Image size 250×250 · May-Grünwald-Giemsa stain · bone marrow aspirate smear — 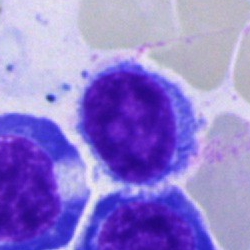
Morphology — lymphocyte.